Bone marrow smear. May-Grünwald-Giemsa/Pappenheim stain:
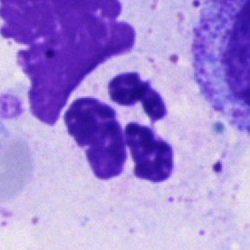The cell is neutrophil (segmented).